Bone marrow aspirate smear. Field centered on one cell: 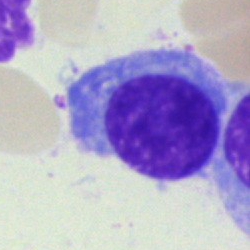Classification = plasma cell.